Bone marrow aspirate smear. 40× objective, oil immersion
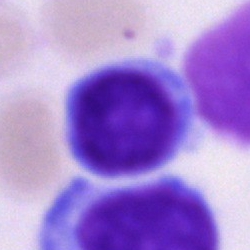
Q: What is the morphological classification of this cell?
A: It is a lymphocyte.